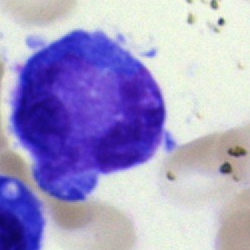
Morphological class — blast cell.